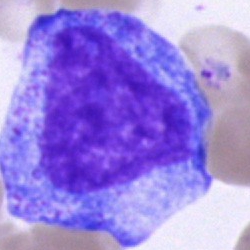{"cell_type": "progranulocyte"}